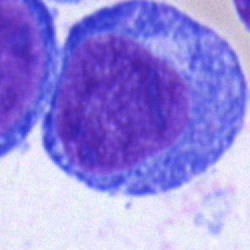 Morphology consistent with a progranulocyte.